Bone marrow smear
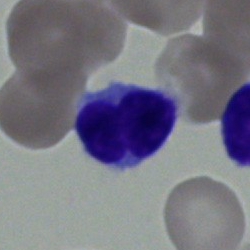 Specimen: bone marrow aspirate smear.
Cell: lymphocyte.
Lineage: lymphoid.